Bone marrow aspirate smear; Pappenheim-stained:
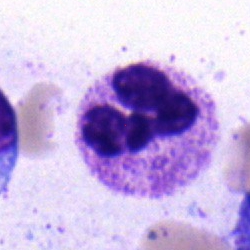
Cell at the center identified as a polymorphonuclear neutrophil.